Bone marrow smear.
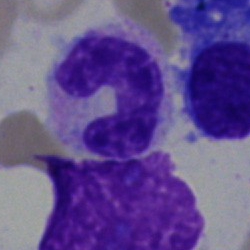{"cell_type": "neutrophil (band)"}